Bone marrow smear — 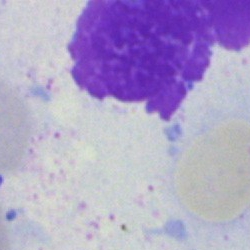
{"cell_type": "artifact"}